Bone marrow aspirate smear
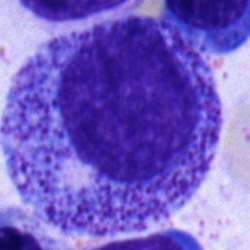
Q: What type of cell is this?
A: Promyelocyte.